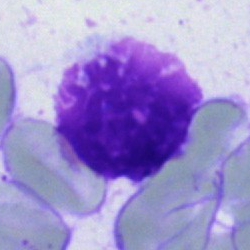 Showing an artefact.